Peripheral blood smear; cell of interest centered in the field
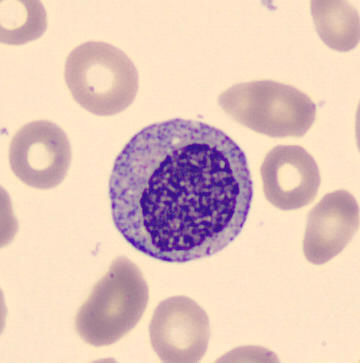
Cell type — myelocyte.